May-Grünwald-Giemsa stain. Bone marrow smear. 40× objective, oil immersion — 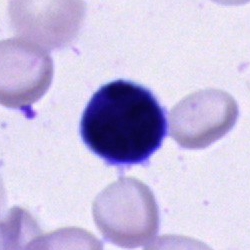 Showing an unidentifiable cell.